Bone marrow aspirate smear · image size 250×250:
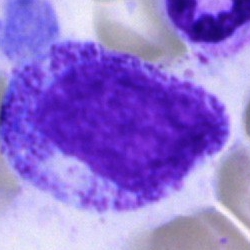
Cell = progranulocyte.